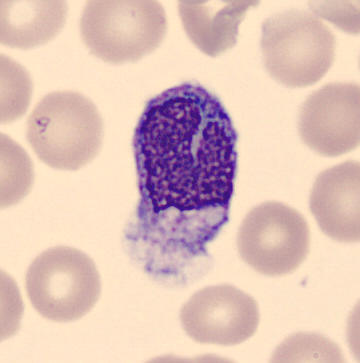

Acquisition: Imaged on a CellaVision DM96 analyser · peripheral blood film. Morphology → monocyte.